Bone marrow smear.
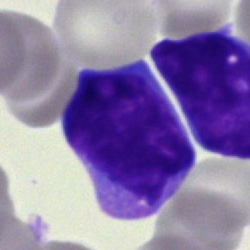Blast cell.